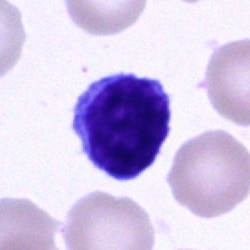
Morphology consistent with a lymphocyte.